250 by 250 pixels. Bone marrow smear: 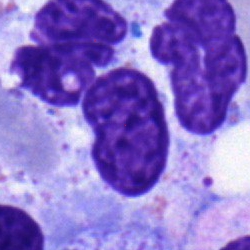Showing a metamyelocyte.